Bone marrow smear — 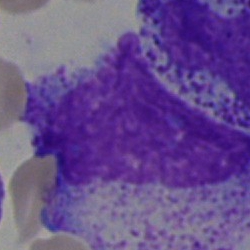Specimen: bone marrow aspirate smear.
Cell type: artefact.